Bone marrow smear; single-cell crop; image size 250×250:
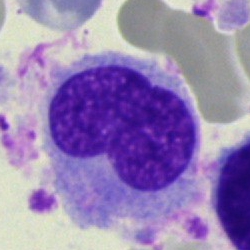
Morphology consistent with a hairy cell.